Bone marrow aspirate smear: 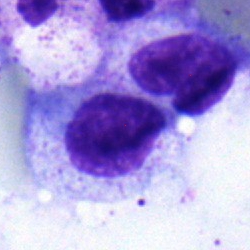
Q: What is the morphological classification of this cell?
A: Myelocyte.